Bone marrow aspirate smear
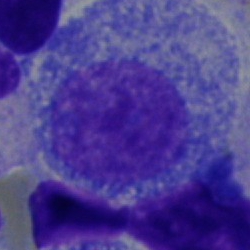 Morphology consistent with a progranulocyte.